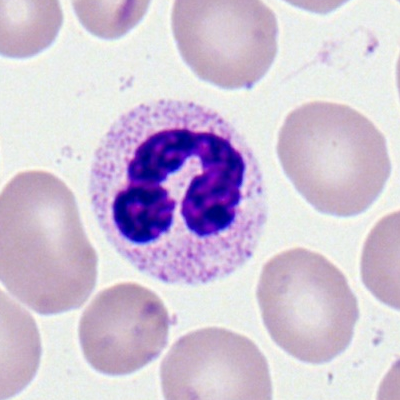

Peripheral blood smear showing a neutrophil (segmented).